100× oil immersion; peripheral blood film: 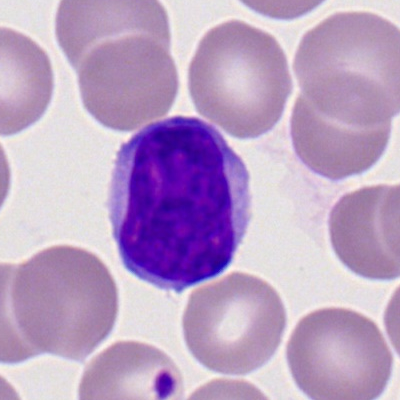Showing a lymphocyte.